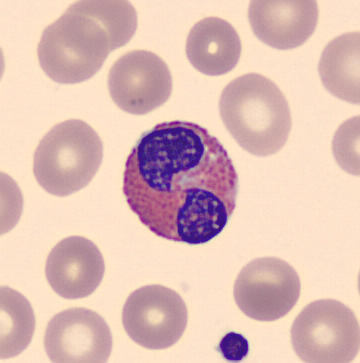

Peripheral blood smear. {"cell_type": "eosinophil"}